May-Grünwald-Giemsa stain · bone marrow smear: 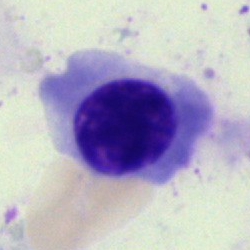 The morphological class is nucleated red blood cell.